Bone marrow aspirate smear.
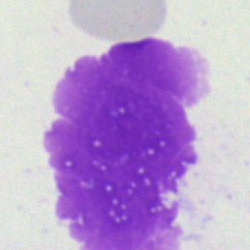

Q: What is shown here?
A: Artifact.